Bone marrow smear: 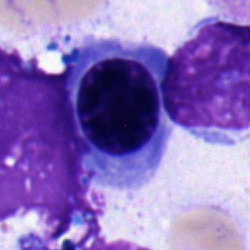 Showing a nucleated red cell.